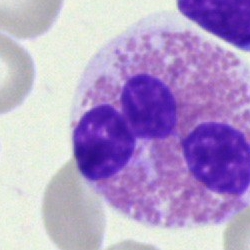 This is an eosinophil.